Single-cell crop. Bone marrow smear: 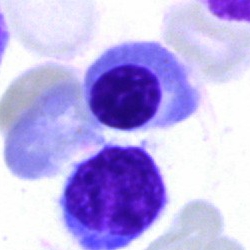Q: What is shown here?
A: This is an erythroblast.